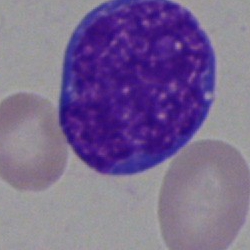

Bone marrow smear showing a blast cell.